40× oil immersion; bone marrow aspirate smear; Pappenheim-stained.
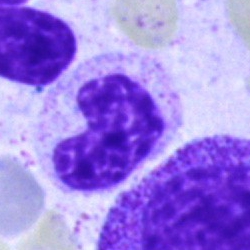
Q: What is the morphological classification of this cell?
A: This is a band-form neutrophil.